Peripheral blood film — 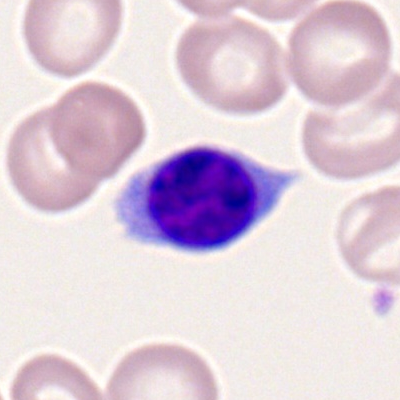
The cell shown is a lymphocyte.